40× oil immersion; MGG-stained; bone marrow aspirate smear
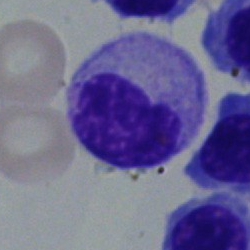
The classification is metamyelocyte.